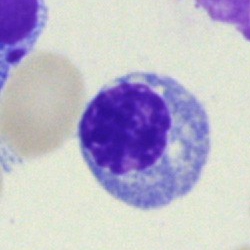
This is an erythroblast.